May-Grünwald-Giemsa/Pappenheim stain · bone marrow aspirate smear · 250×250 px.
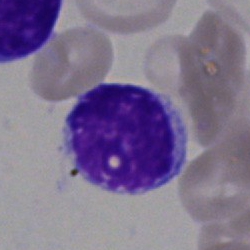

Specimen: bone marrow smear.
Cell type: lymphocyte.